40× oil immersion. Bone marrow smear
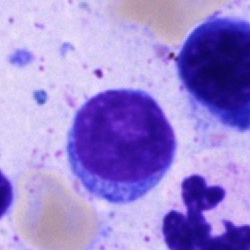Cell type — lymphocyte.